250×250 px. Bone marrow aspirate smear.
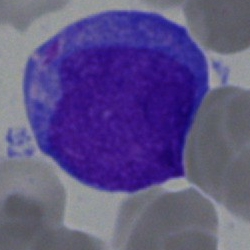

Q: What is the morphological classification of this cell?
A: A blast.